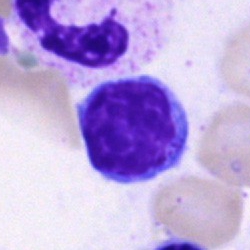

Bone marrow smear showing a lymphocyte.